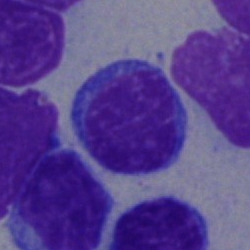

Morphology — lymphocyte.